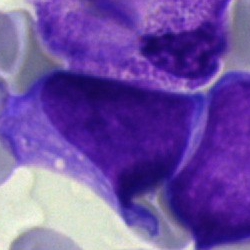

Q: Which cell type is shown here?
A: This is a blast.